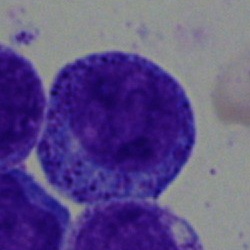

The cell is myelocyte.